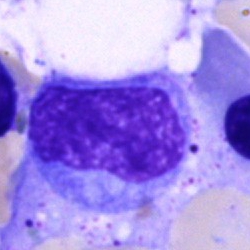Specimen: bone marrow smear.
Classification: unidentifiable cell.